Bone marrow aspirate smear · 250×250:
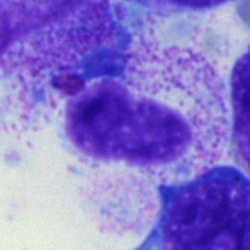

A metamyelocyte.